Bone marrow smear: 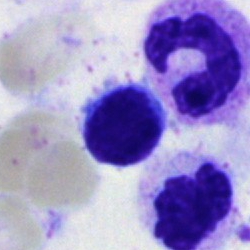
This is a lymphocyte.